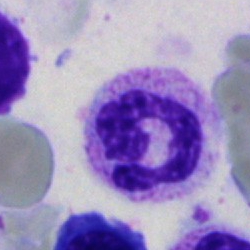
A polymorphonuclear neutrophil.